Bone marrow aspirate smear. 250 by 250 pixels:
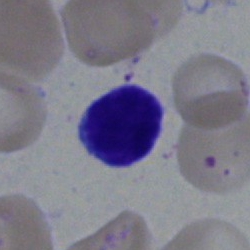

Cell type = lymphocyte.